Bone marrow smear
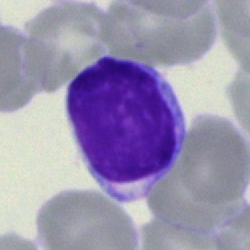
This is a lymphocyte.